Single-cell crop · bone marrow smear — 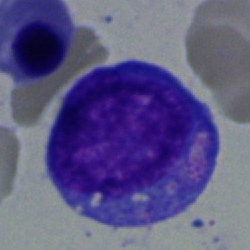

{"cell_type": "blast"}